Brightfield, 40× oil-immersion objective; bone marrow aspirate smear; 250×250 — 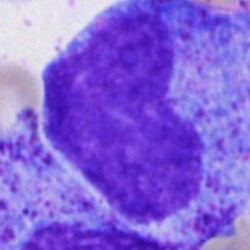Cell type: progranulocyte.